100× oil immersion, 14.14 px/µm · peripheral blood smear:
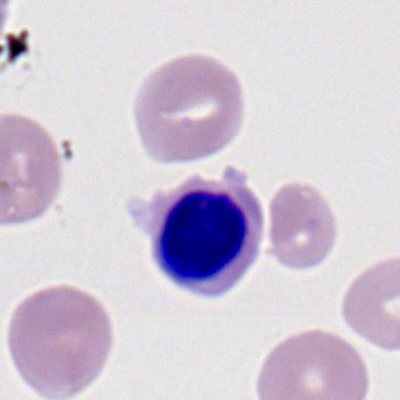

Cell type = nucleated red blood cell.